Cropped around one cell · May-Grünwald-Giemsa stain · bone marrow aspirate smear — 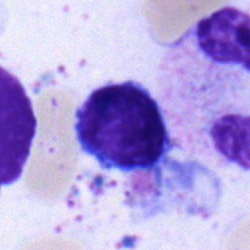 Classification — lymphocyte.